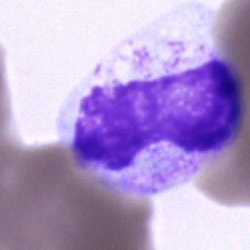 A stab cell.